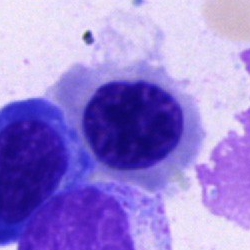 The classification is normoblast.